MGG-stained; bone marrow smear: 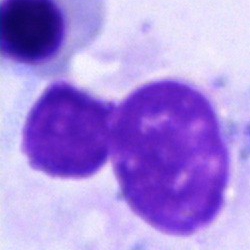 {"cell_type": "artefact"}